Single-cell crop. Bone marrow aspirate smear. May-Grünwald-Giemsa stain
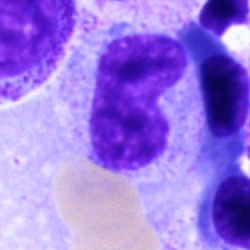

A band-form neutrophil.